Bone marrow aspirate smear — 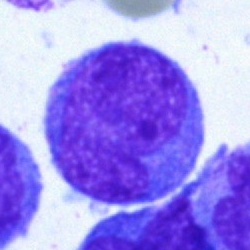 The cell shown is a blast.